MGG-stained · single-cell crop · bone marrow smear — 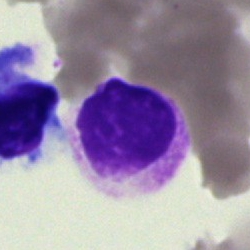

Cell — artefact.